Bone marrow aspirate smear. 40× oil immersion — 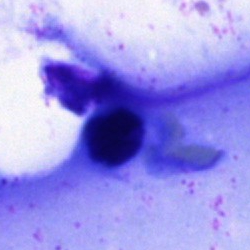Showing an artifact.